Bone marrow aspirate smear. 40× oil immersion.
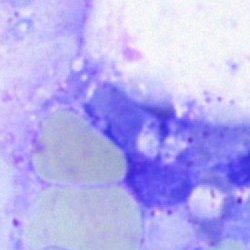
Specimen: bone marrow smear.
Cell: artefact.